Cell of interest centered in the field; bone marrow smear — 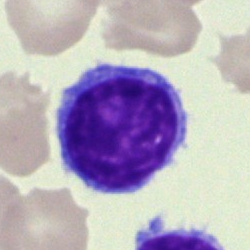Q: Which cell type is shown here?
A: A lymphocyte.